Bone marrow aspirate smear:
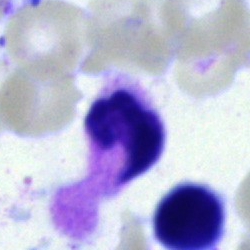Specimen: bone marrow aspirate smear.
Cell type: polymorphonuclear neutrophil.
Lineage: myeloid.